40× oil immersion · bone marrow smear · cell of interest centered in the field
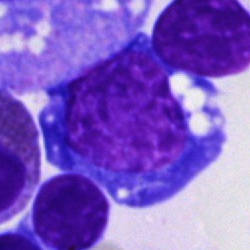

Morphological class — nucleated red cell.